Bone marrow smear:
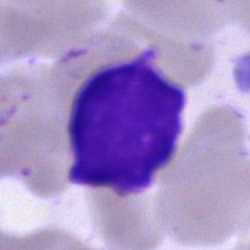The cell type is artefact.